250 by 250 pixels; bone marrow smear; 40× oil immersion — 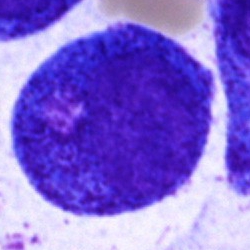Q: What cell is this?
A: A progranulocyte.